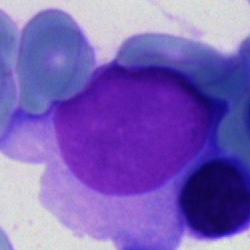

Single-cell crop from a bone marrow smear: blast cell.